Bone marrow aspirate smear; brightfield, 40× oil-immersion objective — 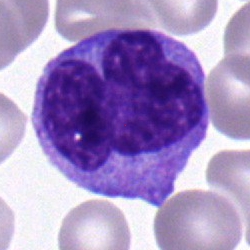
Cell — monocyte.